Bone marrow aspirate smear. Cropped around one cell
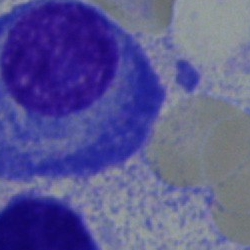Showing a plasma cell.